Bone marrow smear · MGG-stained · single-cell crop.
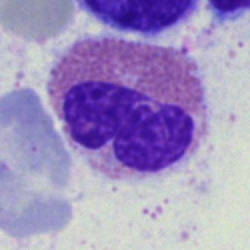 An eosinophil.